Bone marrow smear:
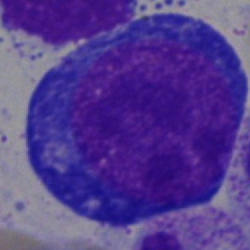

{"cell_type": "pronormoblast", "lineage": "erythroid"}